May-Grünwald-Giemsa/Pappenheim stain · bone marrow aspirate smear.
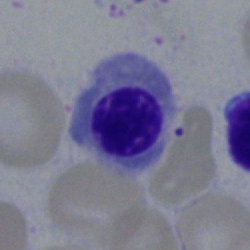 Cell type: erythroblast.